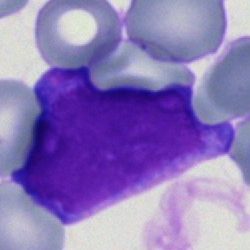 Cell at the center identified as a blast.